Bone marrow aspirate smear; cell of interest centered in the field; 250×250: 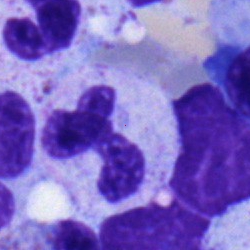 The classification is neutrophil (segmented).